Bone marrow aspirate smear; brightfield microscopy, 40× oil immersion:
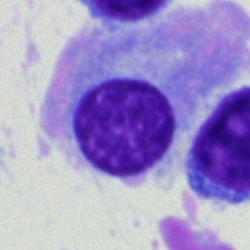
Plasma cell.